Bone marrow smear · image size 250×250:
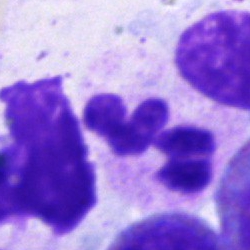Morphological class = polymorphonuclear neutrophil.